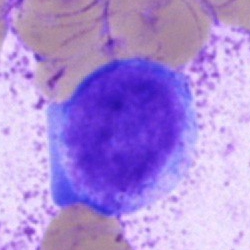

Impression — blast.